250×250 px. Bone marrow aspirate smear. Single-cell crop: 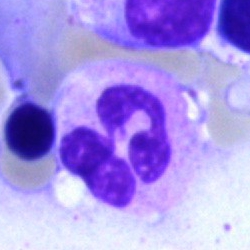Q: What is shown here?
A: Neutrophil (segmented).